Bone marrow smear · 250×250 · 40× oil immersion:
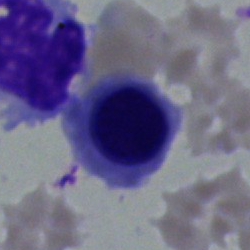 Cell type: nucleated red cell.